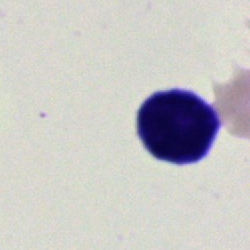
Specimen: bone marrow aspirate smear.
Cell: artefact.